Bone marrow smear: 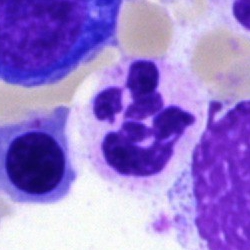 Q: What is shown here?
A: Neutrophil (segmented).